Bone marrow smear. Single-cell crop — 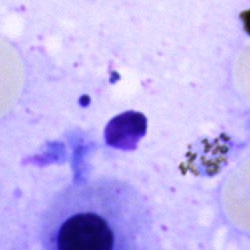

This is an artifact.